250×250 · bone marrow smear · May-Grünwald-Giemsa/Pappenheim stain:
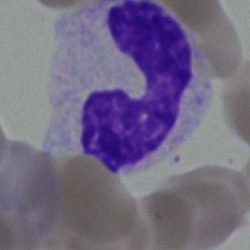

Q: What type of cell is this?
A: It is a band-form neutrophil.